Peripheral blood smear:
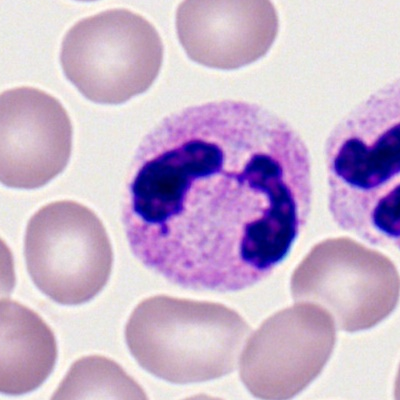

Morphology — segmented neutrophil.